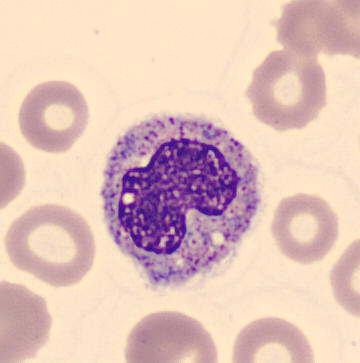Q: What is the morphological classification of this cell?
A: It is a metamyelocyte.